Bone marrow smear; single-cell crop: 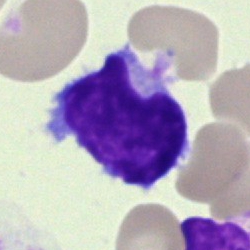
Specimen: bone marrow aspirate smear.
Cell: lymphocyte.
Lineage: lymphoid.